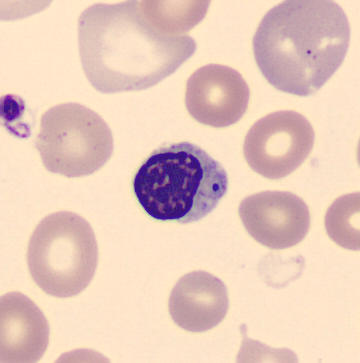Image: Peripheral blood film.
Q: Which cell type is shown here?
A: This is a nucleated red blood cell.